Bone marrow smear; cell of interest centered in the field: 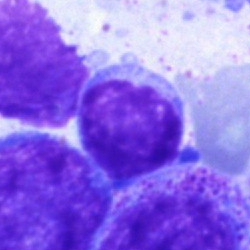A lymphocyte.